Bone marrow smear: 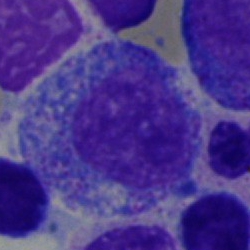
Q: What is the morphological classification of this cell?
A: It is a progranulocyte.